Bone marrow aspirate smear
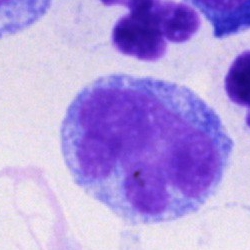Monocyte.